Bone marrow smear
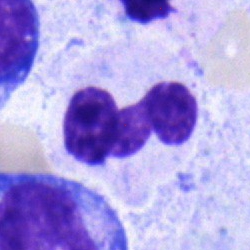{"cell_type": "neutrophil (band)"}